Peripheral blood smear
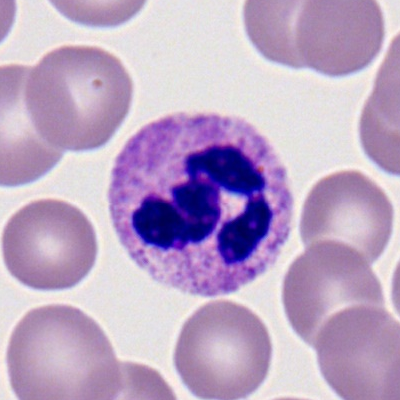 The cell type is segmented neutrophil.